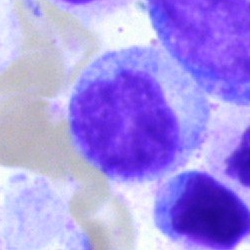Specimen: bone marrow aspirate smear.
Morphological class: lymphocyte.